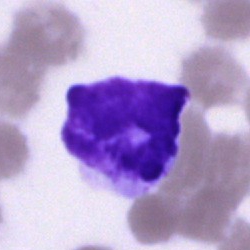 {"cell_type": "artefact"}